May-Grünwald-Giemsa/Pappenheim stain · bone marrow smear — 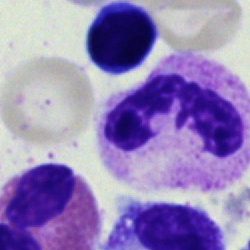Specimen: bone marrow smear.
Classification: polymorphonuclear neutrophil.